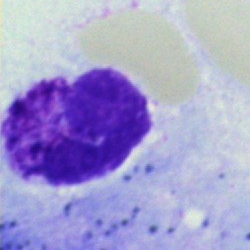 Impression — basophilic granulocyte.